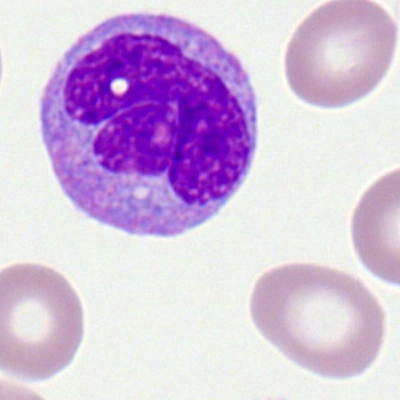Q: What is shown here?
A: Monocyte.